Bone marrow smear: 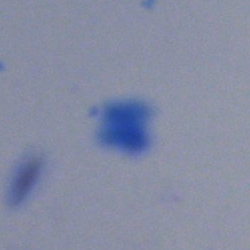Q: What is shown here?
A: An artefact.